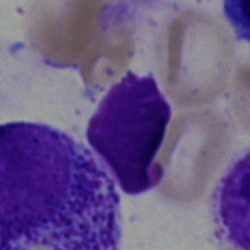
Showing an artefact.